Brightfield microscopy, 40× oil immersion; bone marrow smear — 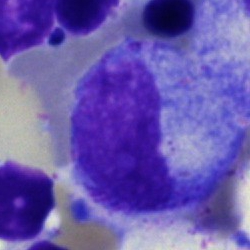
{"cell_type": "progranulocyte", "lineage": "myeloid"}